Bone marrow smear. 40× objective, oil immersion. 250×250 px:
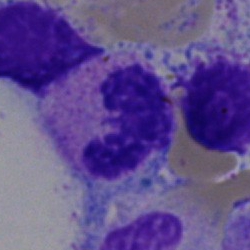
Morphological class: segmented neutrophil.